Single-cell crop. Bone marrow aspirate smear
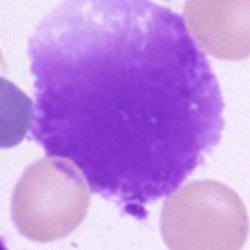Specimen: bone marrow aspirate smear.
Cell: artifact.